Peripheral blood film: 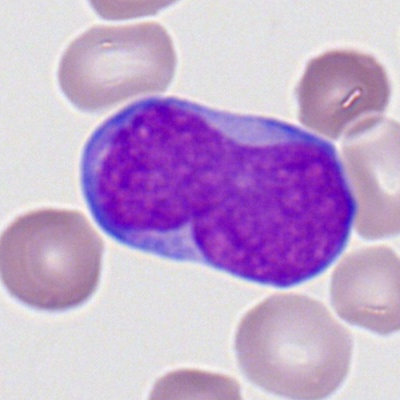
Q: What is the morphological classification of this cell?
A: This is a myeloid blast.